40× oil immersion · May-Grünwald-Giemsa stain · bone marrow smear
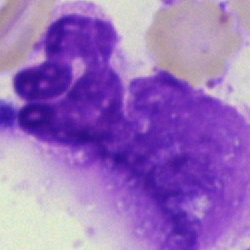 Cell type: artefact.